Bone marrow smear:
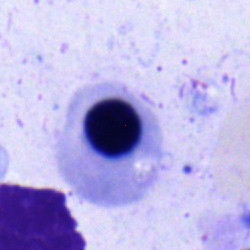 The cell shown is a normoblast.